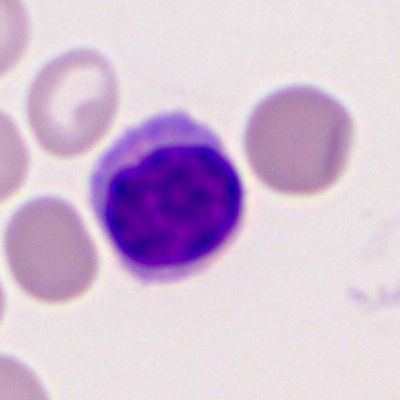Morphological class: typical lymphocyte.